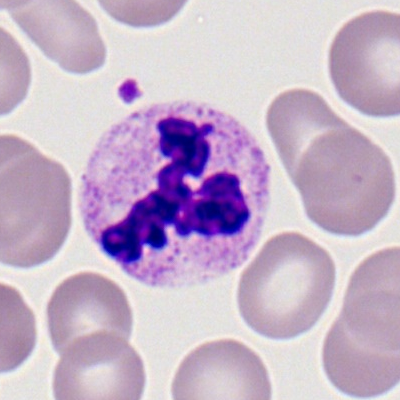 Peripheral blood smear showing a segmented neutrophil.